Bone marrow smear. 250×250 px.
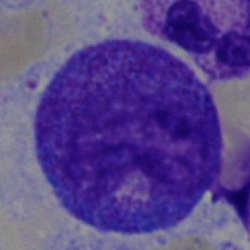Impression — promyelocyte.